Bone marrow smear.
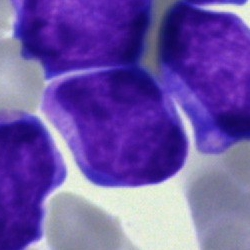Morphological class = blast.